Bone marrow aspirate smear; 250 by 250 pixels: 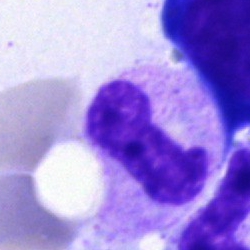 Morphology → neutrophil (band).